Bone marrow smear:
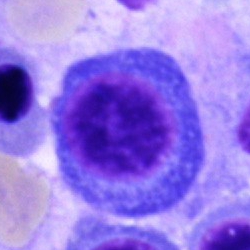Impression — plasmacyte.